Bone marrow aspirate smear:
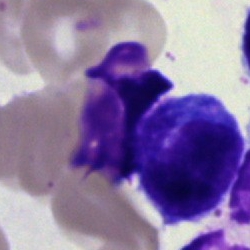Cell type: artefact.